Bone marrow smear: 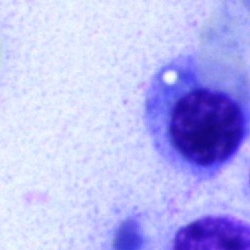

A nucleated red blood cell.